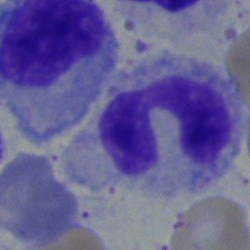

Specimen: bone marrow aspirate smear.
Classification: band-form neutrophil.
Lineage: myeloid.